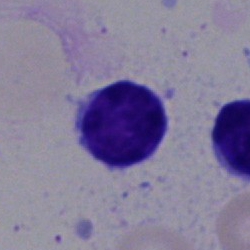
Q: What is shown here?
A: A lymphocyte.